Bone marrow aspirate smear. Brightfield microscopy, 40× oil immersion. Cell of interest centered in the field
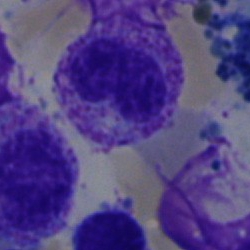Morphology consistent with a polymorphonuclear neutrophil.